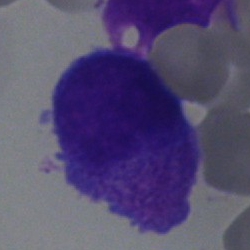

A blast cell.